Bone marrow aspirate smear
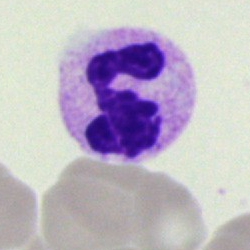
The classification is neutrophil (segmented).